Cropped around one cell · bone marrow aspirate smear.
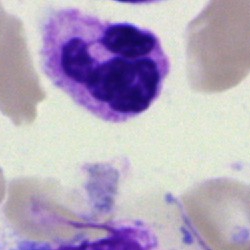
Specimen: bone marrow aspirate smear.
Cell: neutrophil (segmented).